Bone marrow smear — 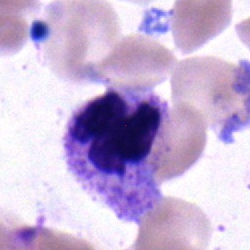Impression → polymorphonuclear neutrophil.